Bone marrow aspirate smear: 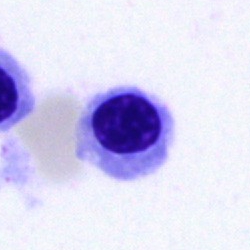
The cell type is nucleated red blood cell.